Peripheral blood smear · image size 400×400
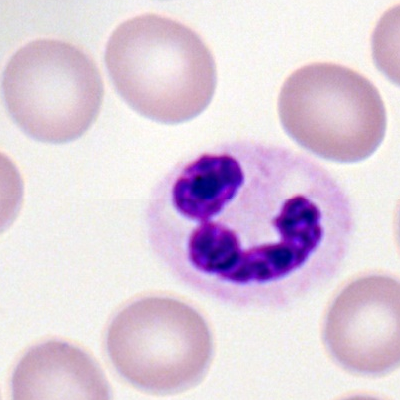 Impression → polymorphonuclear neutrophil.